360 by 363 pixels; peripheral blood film:
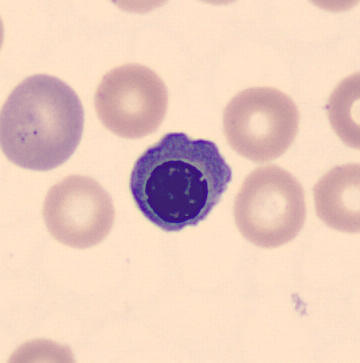 The cell shown is a normoblast.